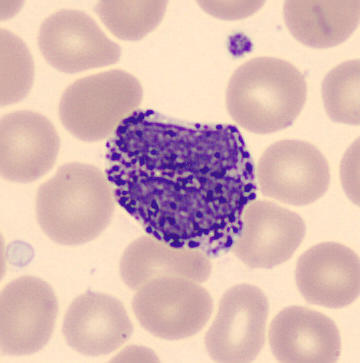Identified as a basophilic granulocyte.

MGG-stained. 360 by 363 pixels. Peripheral blood film.